MGG-stained. Bone marrow aspirate smear:
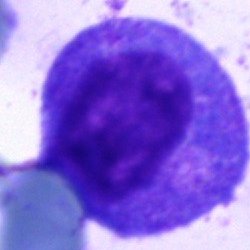 Cell at the center identified as a promyelocyte.